Image size 400×400; peripheral blood smear; Romanowsky-type stain:
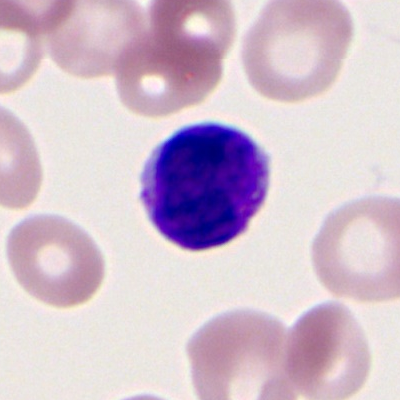

Specimen: peripheral blood smear.
Classification: lymphocyte.